250×250. Bone marrow aspirate smear:
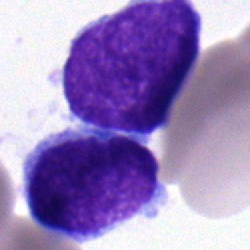A blast.